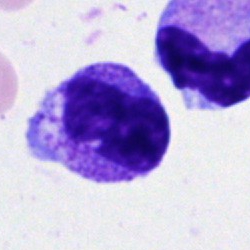 Specimen: bone marrow aspirate smear.
Cell: metamyelocyte.
Lineage: myeloid.